Pappenheim-stained · bone marrow aspirate smear · field centered on one cell: 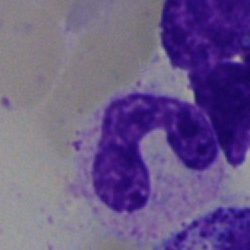 The morphological class is segmented neutrophil.